Bone marrow aspirate smear
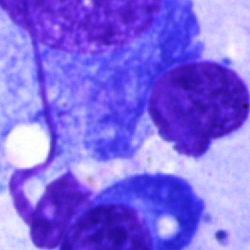
Morphology — artefact.